400 by 400 pixels. 100× objective, oil immersion. Peripheral blood film: 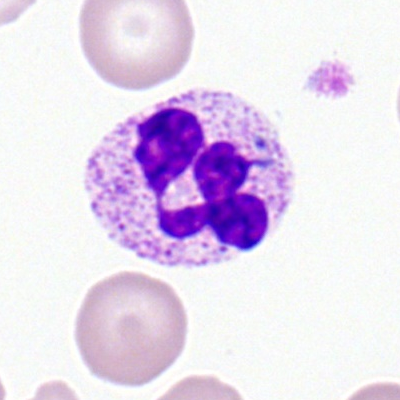
Q: What is shown here?
A: This is a segmented neutrophil.